Bone marrow aspirate smear; Pappenheim-stained — 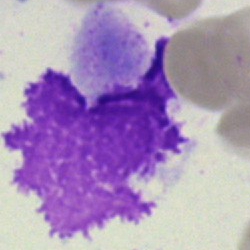Morphological class: artefact.